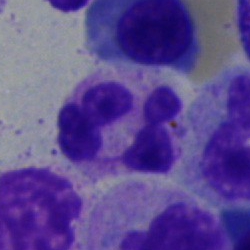
Morphological class = neutrophil (segmented).